MGG-stained. Bone marrow smear.
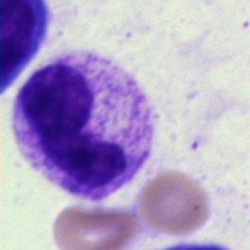
The classification is neutrophil (band).